Bone marrow aspirate smear
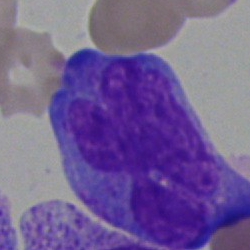

Morphology consistent with a monocyte.